Bone marrow aspirate smear — 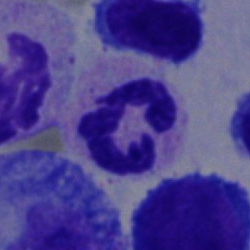 This is a segmented neutrophil.